Bone marrow aspirate smear: 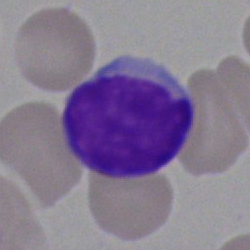 The classification is lymphocyte.